Bone marrow aspirate smear:
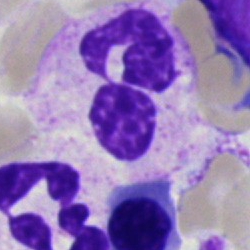A neutrophil (segmented).